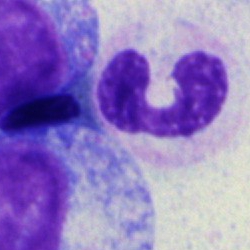{"cell_type": "stab cell", "lineage": "myeloid"}